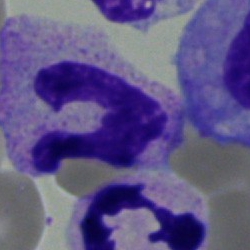Impression → neutrophil (band).